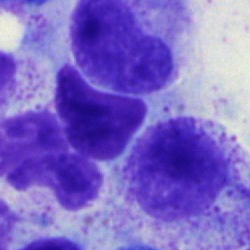 Bone marrow smear showing an unidentifiable cell.